Bone marrow aspirate smear; cropped around one cell; Pappenheim-stained — 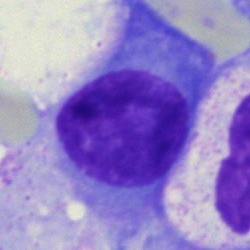 Plasma cell.